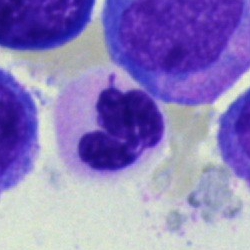Neutrophil (segmented).